Cell of interest centered in the field; bone marrow smear; 40× oil immersion
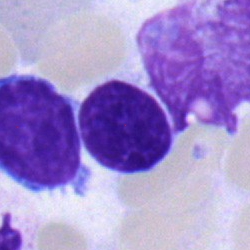

Classification — lymphocyte.